Peripheral blood smear
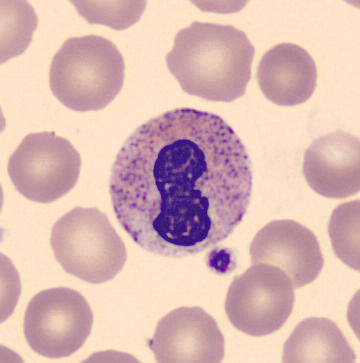 Impression → neutrophil (band).